Pappenheim-stained. Bone marrow aspirate smear. Cell of interest centered in the field — 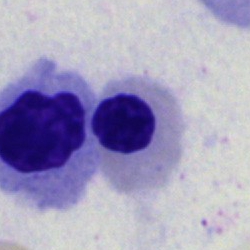 The classification is nucleated red cell.